Bone marrow aspirate smear; May-Grünwald-Giemsa stain; 40× objective, oil immersion — 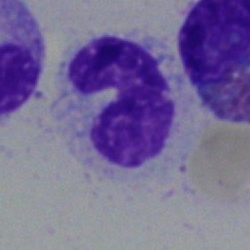A band neutrophil.